May-Grünwald-Giemsa stain. Image size 250×250. Bone marrow smear.
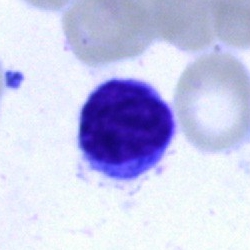 Morphology — lymphocyte.